Field centered on one cell. Bone marrow smear
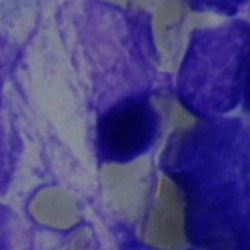Impression → artifact.